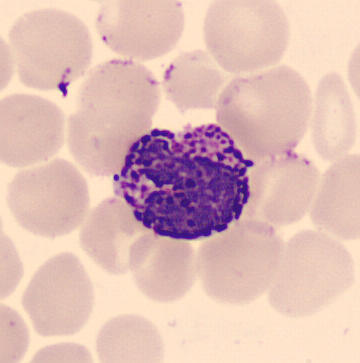Peripheral blood film. Q: Identify the cell.
A: It is a basophilic granulocyte.